Brightfield microscopy, 40× oil immersion. Bone marrow aspirate smear: 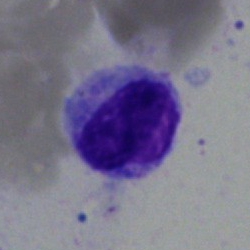Lymphocyte.